Bone marrow aspirate smear:
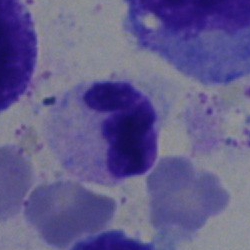

Cell type — polymorphonuclear neutrophil.